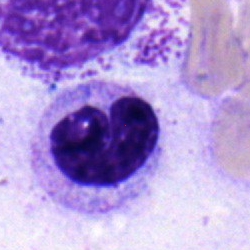

Morphology consistent with a metamyelocyte.